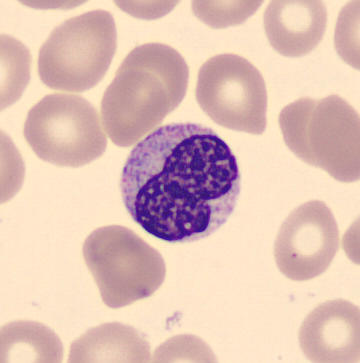

Specimen: peripheral blood film.
Cell: metamyelocyte.

Image: Automated cell imaging (CellaVision DM96).